Bone marrow aspirate smear; 250×250 px: 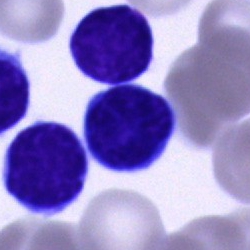Showing a lymphocyte.